Bone marrow smear.
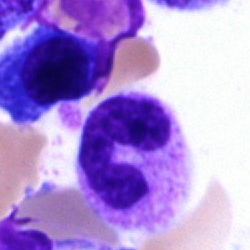Specimen: bone marrow aspirate smear.
Cell type: segmented neutrophil.
Lineage: myeloid.